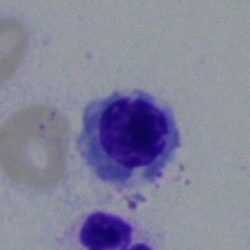 The cell shown is a normoblast.